Bone marrow smear. Image size 250×250: 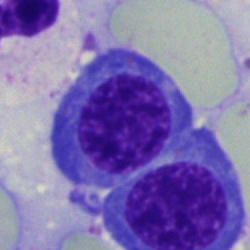
Normoblast.